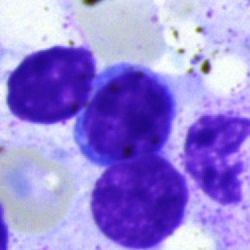Morphological class = lymphocyte.